Bone marrow aspirate smear.
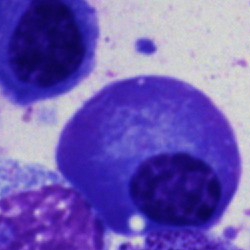
Q: What is the morphological classification of this cell?
A: This is a plasmacyte.